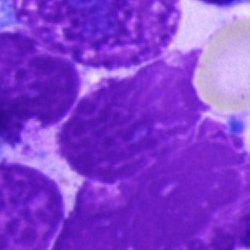
An artefact.